Bone marrow smear:
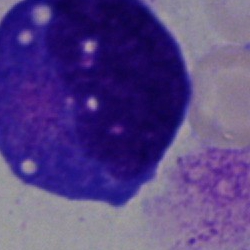 Specimen: bone marrow aspirate smear.
Morphological class: blast.